Bone marrow aspirate smear — 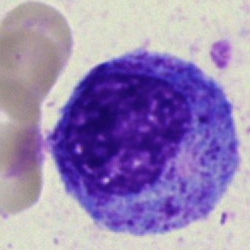 Morphology → promyelocyte.